Image size 250×250 · bone marrow aspirate smear: 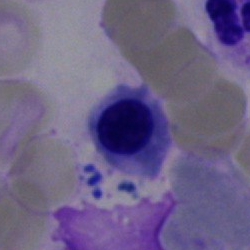

Classification = erythroblast.